Bone marrow aspirate smear · single-cell crop: 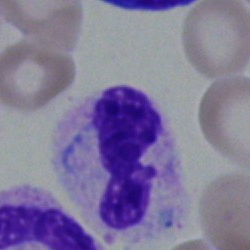Q: What cell is this?
A: A neutrophil (segmented).